Brightfield, 40× oil-immersion objective; bone marrow smear: 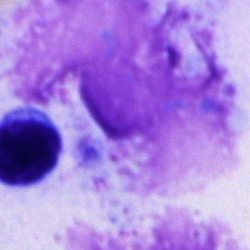
The cell is artefact.